Peripheral blood film — 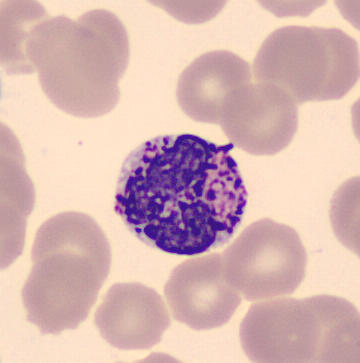 Showing a basophilic granulocyte.